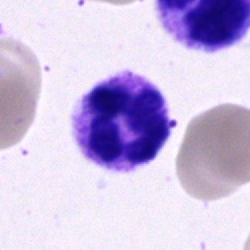Cell at the center identified as a segmented neutrophil.